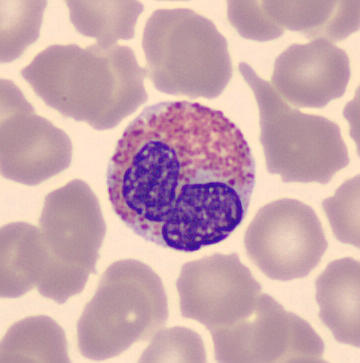 Q: What type of cell is this?
A: This is an eosinophil.